250×250 · bone marrow smear:
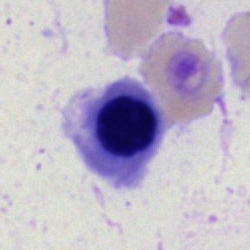

Morphology — nucleated red blood cell.